Bone marrow aspirate smear. Pappenheim-stained:
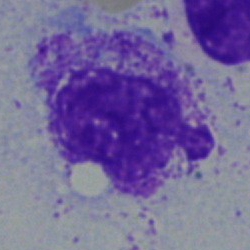
The classification is myelocyte.